Bone marrow aspirate smear
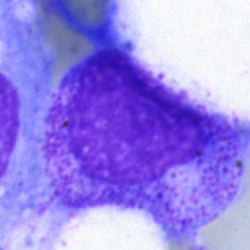 Q: Which cell type is shown here?
A: This is a myelocyte.